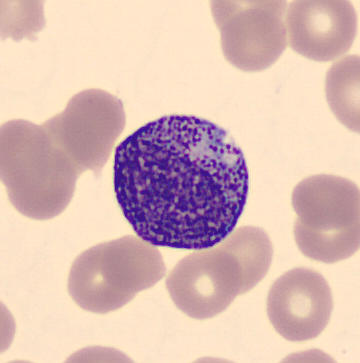

Classification = myelocyte.
Preparation: Imaged on a CellaVision DM96 analyser · peripheral blood smear.